Bone marrow aspirate smear · cell of interest centered in the field.
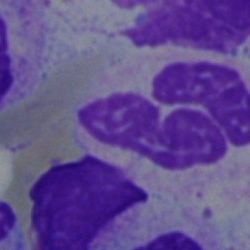 Morphology — neutrophil (segmented).